250×250. Bone marrow aspirate smear.
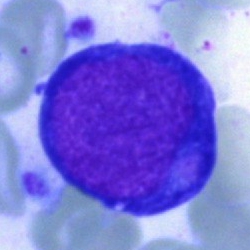

Specimen: bone marrow smear.
Classification: pronormoblast.
Lineage: erythroid.